Cropped around one cell. 250×250. Bone marrow smear:
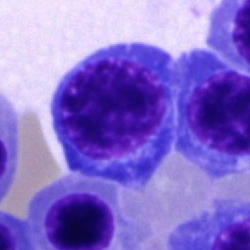

Specimen: bone marrow smear.
Cell: normoblast.